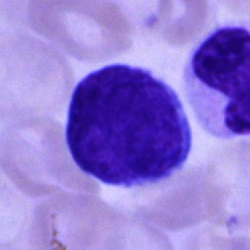 Cell at the center identified as a blast.